Pappenheim-stained · bone marrow aspirate smear: 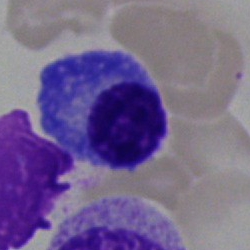

Q: Which cell type is shown here?
A: It is a plasma cell.